Pappenheim-stained · brightfield, 40× oil-immersion objective · bone marrow smear.
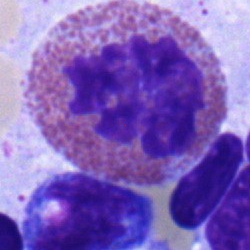Classification: eosinophilic granulocyte.